Bone marrow aspirate smear — 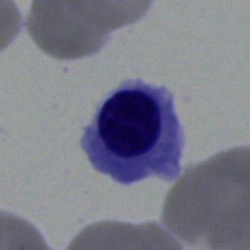
{"cell_type": "erythroblast", "lineage": "erythroid"}